Bone marrow aspirate smear · 40× objective, oil immersion · May-Grünwald-Giemsa/Pappenheim stain: 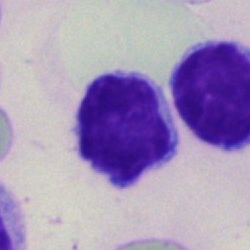

Lymphocyte.